Bone marrow aspirate smear:
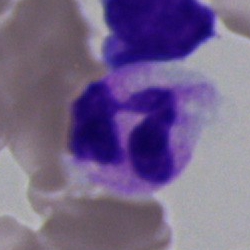

Cell type = neutrophil (segmented).